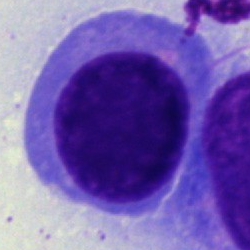 A normoblast on a bone marrow smear.